Bone marrow smear: 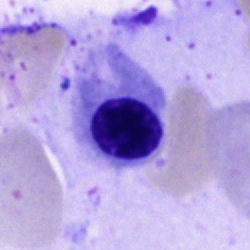 Cell at the center identified as an erythroblast.